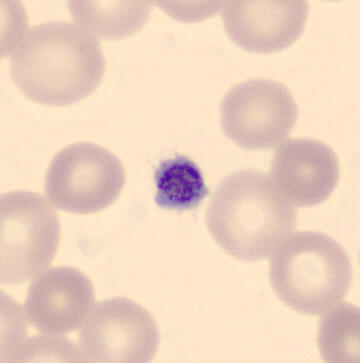

Q: What is shown here?
A: It is a platelet.